Bone marrow aspirate smear. Pappenheim-stained.
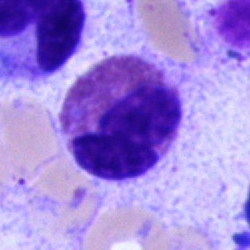
Morphology consistent with an eosinophilic granulocyte.